Bone marrow smear
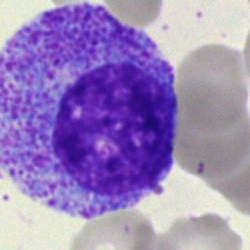 Specimen: bone marrow smear.
Classification: progranulocyte.
Lineage: myeloid.